Bone marrow smear:
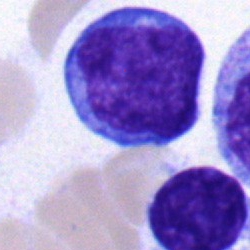 Cell type — blast.